Bone marrow aspirate smear; 250×250 — 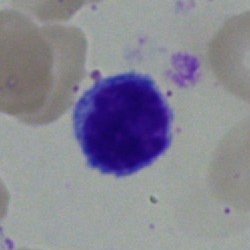 Impression — lymphocyte.